Bone marrow aspirate smear:
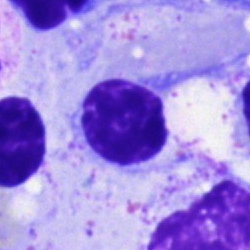Classification: lymphocyte.